Bone marrow smear · May-Grünwald-Giemsa/Pappenheim stain — 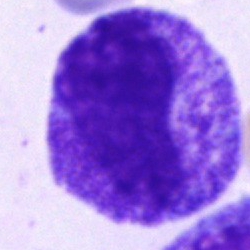 Showing a progranulocyte.